Bone marrow smear — 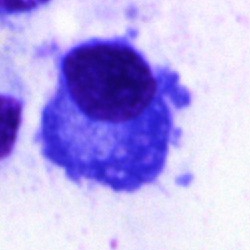Morphology → plasma cell.